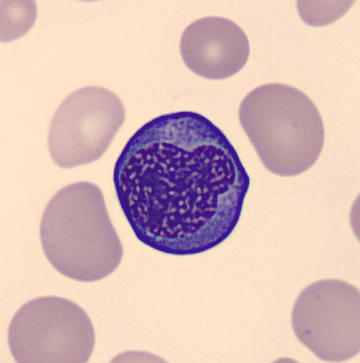 Specimen: peripheral blood film.
Cell type: nucleated red cell.
Lineage: erythroid.